Bone marrow smear — 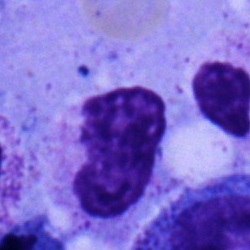 Morphological class: metamyelocyte.